Bone marrow smear; May-Grünwald-Giemsa stain; image size 250×250 — 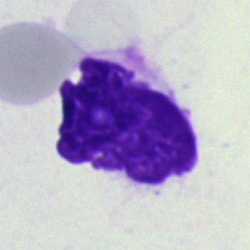
Artefact.